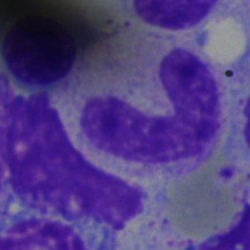

Specimen: bone marrow smear.
Morphological class: band-form neutrophil.
Lineage: myeloid.